Bone marrow aspirate smear; 40× objective, oil immersion: 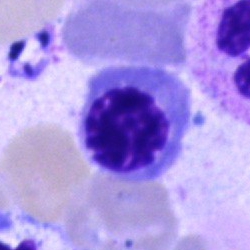 Specimen: bone marrow aspirate smear.
Cell type: nucleated red cell.
Lineage: erythroid.